Peripheral blood smear:
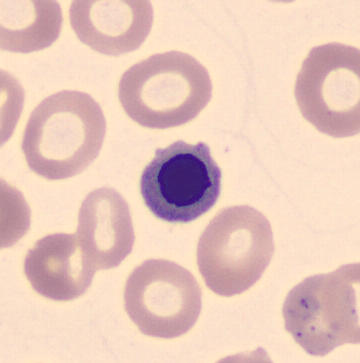 Morphology → nucleated red blood cell.